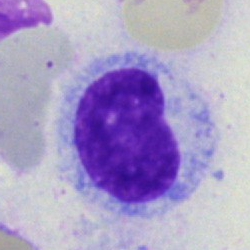 Cell: hairy cell.